Bone marrow aspirate smear:
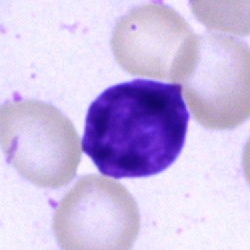
Impression → lymphocyte.